Bone marrow smear: 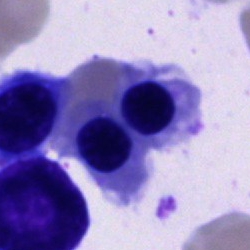Nucleated red blood cell.